Cropped around one cell. Bone marrow smear.
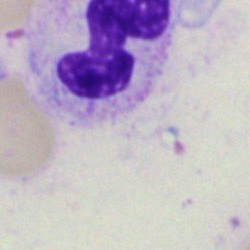
The cell shown is a segmented neutrophil.